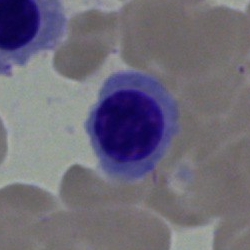Cell type = normoblast.